Peripheral blood smear
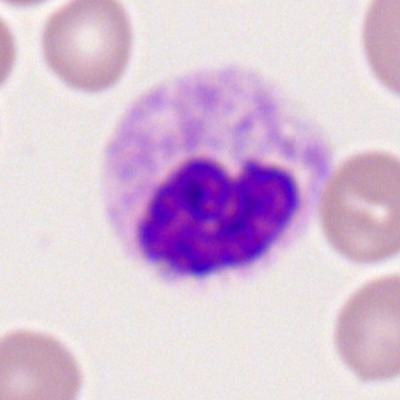

Q: Identify the cell.
A: This is a neutrophil (segmented).